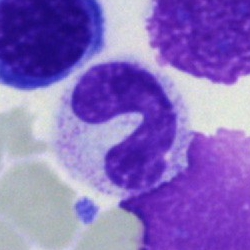

{"cell_type": "segmented neutrophil"}